Bone marrow aspirate smear: 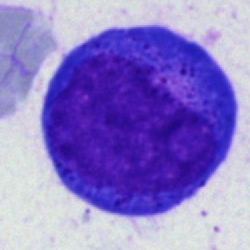

Morphological class = promyelocyte.